Bone marrow smear:
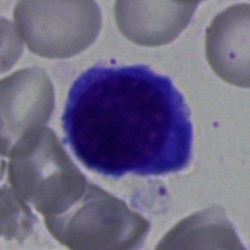Cell = erythroblast.